Bone marrow aspirate smear. Single-cell crop. 40× oil immersion
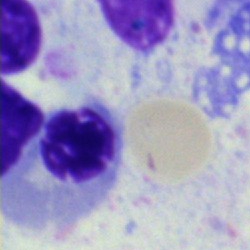Morphological class = nucleated red blood cell.